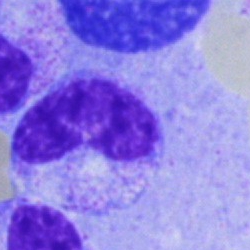

Specimen: bone marrow aspirate smear.
Cell type: band neutrophil.